Bone marrow aspirate smear: 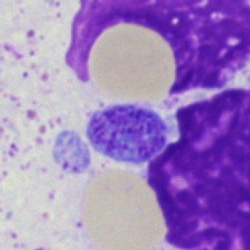 Classification: artefact.